Bone marrow smear · MGG-stained
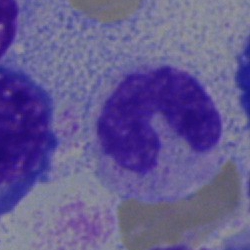 Morphology → polymorphonuclear neutrophil.